Bone marrow aspirate smear — 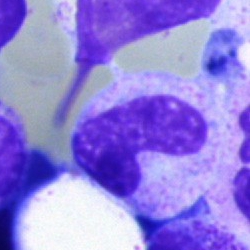

Classification = band neutrophil.